Bone marrow aspirate smear; cropped around one cell: 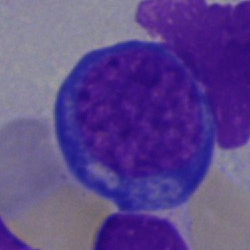Impression → nucleated red cell.